Bone marrow smear.
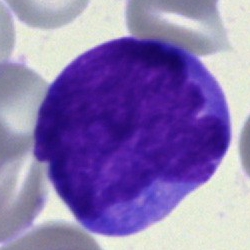Morphology — blast.